Bone marrow smear — 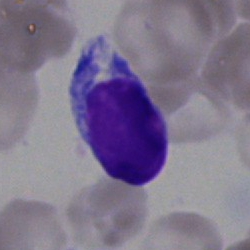 Specimen: bone marrow aspirate smear.
Morphological class: lymphocyte.